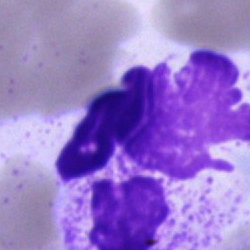
Morphology — unidentifiable cell.